Bone marrow smear:
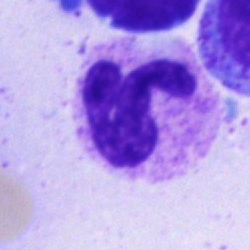 Q: Identify the cell.
A: This is a segmented neutrophil.